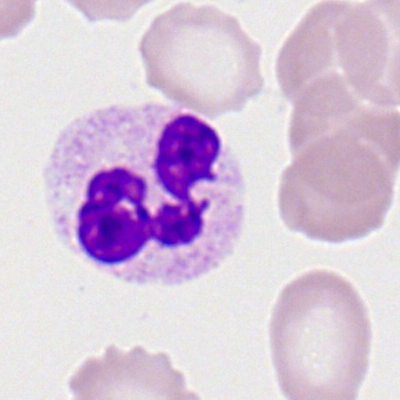 Specimen: peripheral blood smear.
Morphological class: segmented neutrophil.